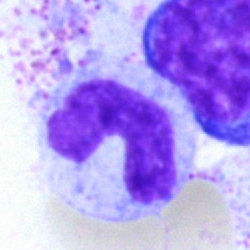

Specimen: bone marrow aspirate smear.
Morphological class: band-form neutrophil.
Lineage: myeloid.